250 by 250 pixels. Bone marrow aspirate smear. MGG-stained: 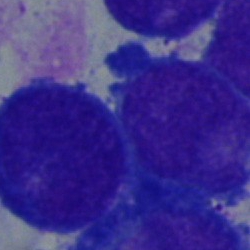 Blast.